Bone marrow aspirate smear:
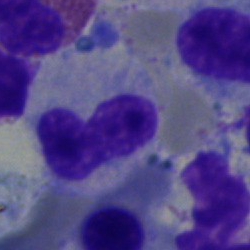
Q: What type of cell is this?
A: Band neutrophil.